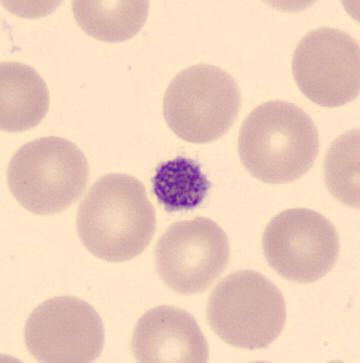 Q: What is this?
A: It is a platelet (thrombocyte).